Peripheral blood film — 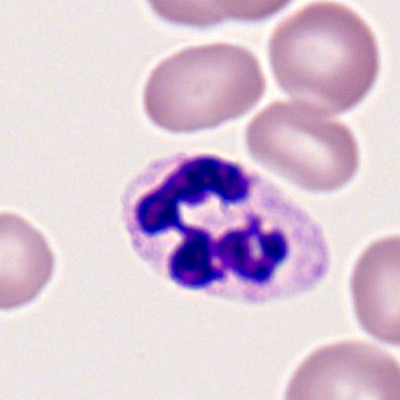Morphology — polymorphonuclear neutrophil.